Bone marrow smear. 250×250: 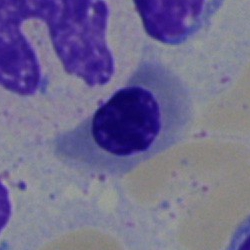

Cell: nucleated red blood cell.